Bone marrow aspirate smear.
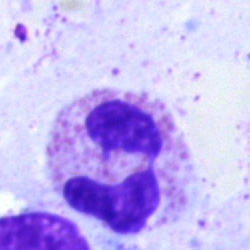Cell at the center identified as a segmented neutrophil.